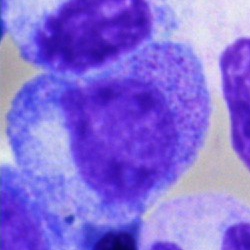

Single-cell crop from a bone marrow smear: promyelocyte.